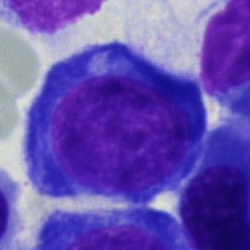 A nucleated red cell on a bone marrow smear.